Bone marrow aspirate smear
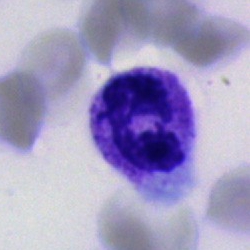 Segmented neutrophil.